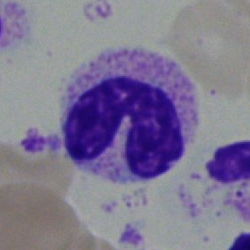Morphology — band-form neutrophil.